Peripheral blood film:
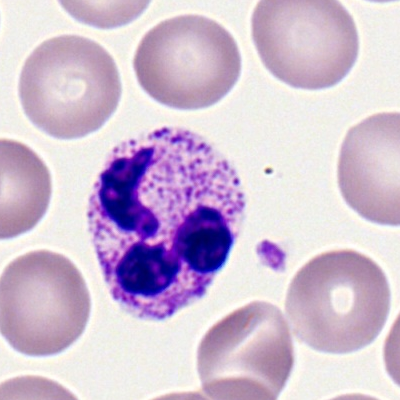

Impression → segmented neutrophil.